Peripheral blood smear
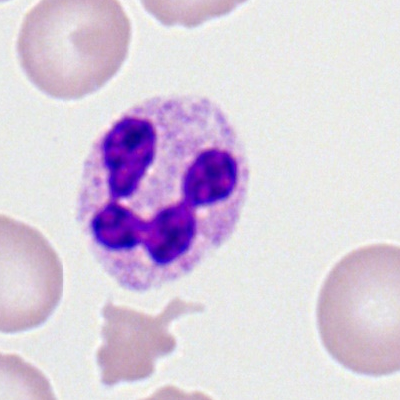 This is a polymorphonuclear neutrophil.